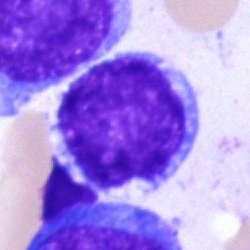 Q: What is the morphological classification of this cell?
A: It is a blast.